Bone marrow smear; brightfield, 40× oil-immersion objective: 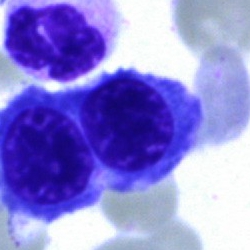

The cell is erythroblast.